250 by 250 pixels · field centered on one cell · bone marrow aspirate smear
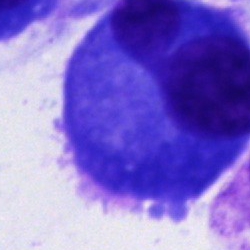

A plasma cell.